Bone marrow aspirate smear
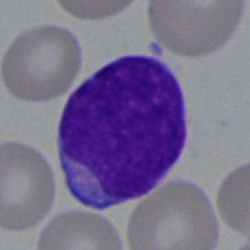

Cell type — blast.